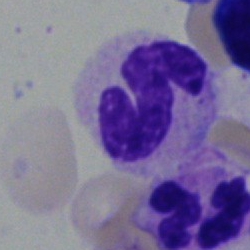Q: What type of cell is this?
A: It is a neutrophil (band).